May-Grünwald-Giemsa/Pappenheim stain; bone marrow aspirate smear; 40× objective, oil immersion: 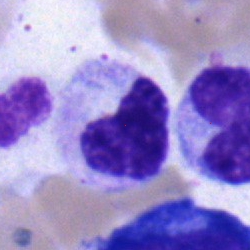 Specimen: bone marrow aspirate smear.
Cell: metamyelocyte.